Bone marrow smear.
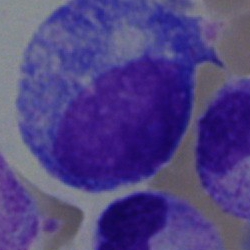
Morphology consistent with a progranulocyte.